Bone marrow smear — 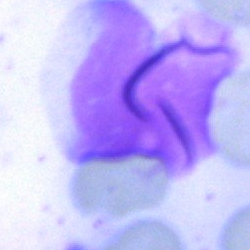

Cell type: artefact.